Bone marrow smear:
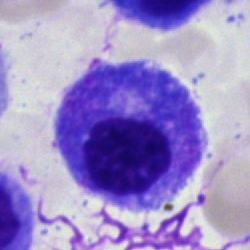

Morphological class = plasma cell.